250×250 px · May-Grünwald-Giemsa/Pappenheim stain · bone marrow smear
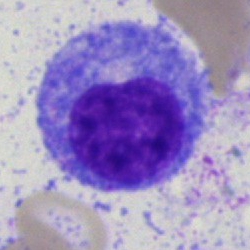
Promyelocyte.